Cell of interest centered in the field; peripheral blood smear
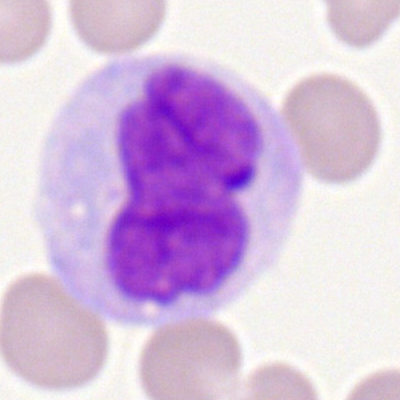

Q: What cell is this?
A: A monocyte.